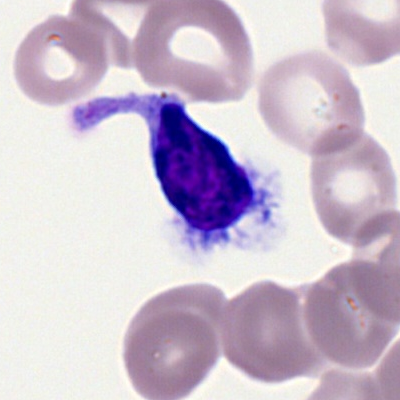 Q: Identify the cell.
A: It is a lymphocyte.